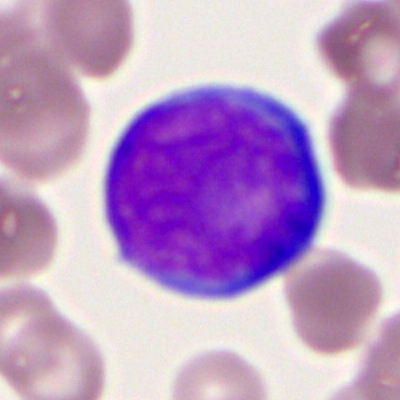 A myeloid blast on a peripheral blood smear.